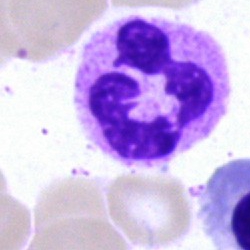 The cell shown is a segmented neutrophil.